Cell of interest centered in the field; bone marrow aspirate smear; 250×250:
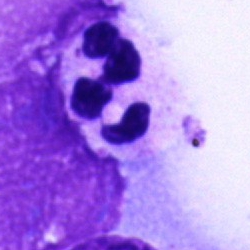

The cell shown is a neutrophil (segmented).